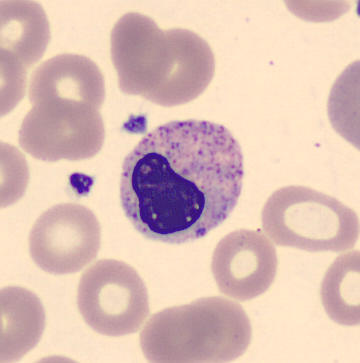Peripheral blood smear.

The morphological class is myelocyte.